Bone marrow smear: 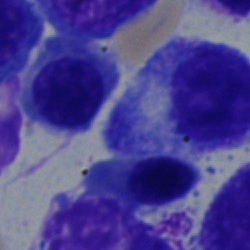Myelocyte.